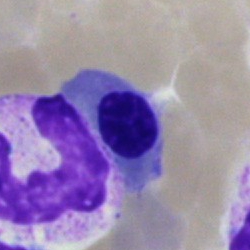Cell type — band neutrophil.